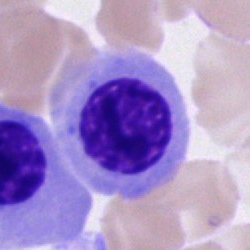

Classification — erythroblast.